Bone marrow aspirate smear.
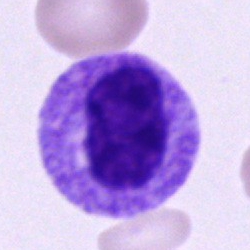

Specimen: bone marrow smear.
Morphological class: myelocyte.
Lineage: myeloid.